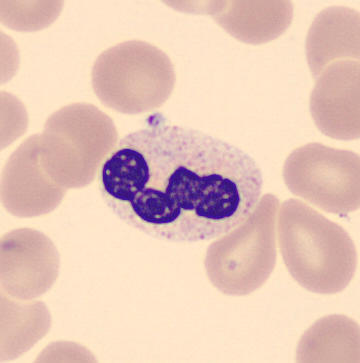Peripheral blood smear showing a neutrophil (segmented).